Bone marrow aspirate smear
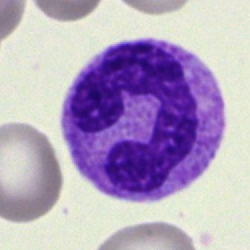

This is a polymorphonuclear neutrophil.